Pappenheim-stained. Bone marrow smear. Cropped around one cell: 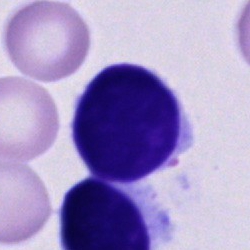The cell is unidentifiable cell.